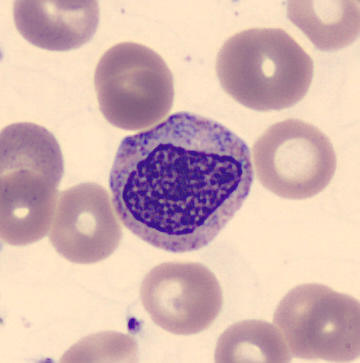
Showing a myelocyte.

Image: Peripheral blood film. CellaVision DM96 digital cell image. MGG-stained.